Bone marrow aspirate smear
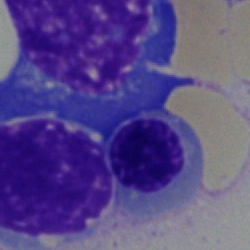

Morphology consistent with a nucleated red blood cell.